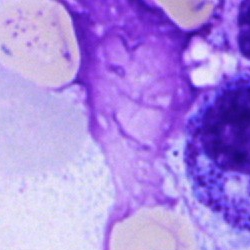 Classification = artefact.